Bone marrow aspirate smear.
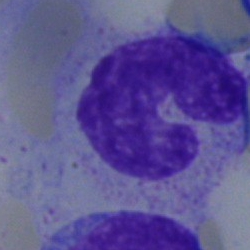 Q: What cell is this?
A: Stab cell.